Peripheral blood smear · cropped around one cell · Romanowsky-stained:
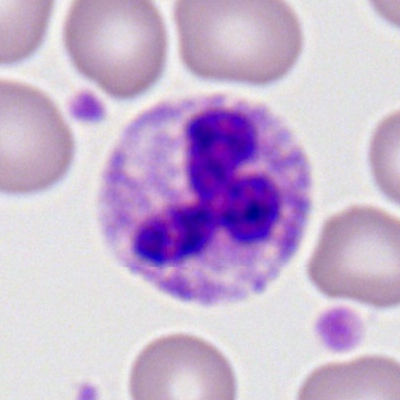Cell: polymorphonuclear neutrophil.